Bone marrow aspirate smear.
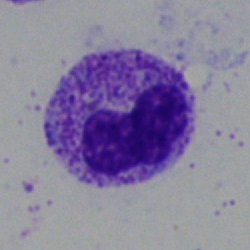

Q: What is shown here?
A: It is a neutrophil (band).